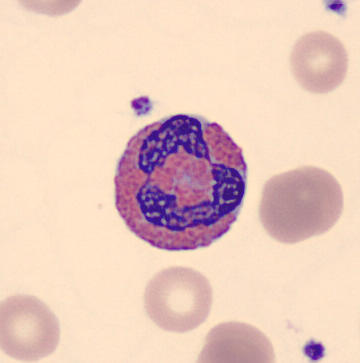

Q: Which cell type is shown here?
A: This is an eosinophilic granulocyte.